Bone marrow smear; image size 250×250
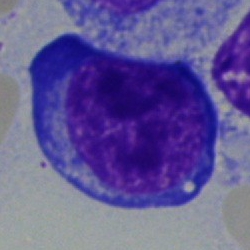

Morphology consistent with a proerythroblast.